Pappenheim-stained. Bone marrow smear. Brightfield, 40× oil-immersion objective
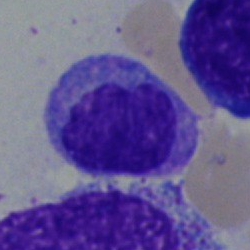 A monocyte.